Bone marrow smear: 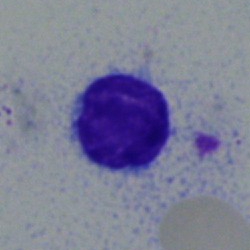Q: What is the morphological classification of this cell?
A: It is a lymphocyte.